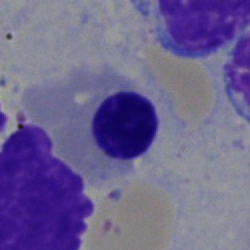

Q: What is shown here?
A: It is a normoblast.